Bone marrow smear; Pappenheim-stained:
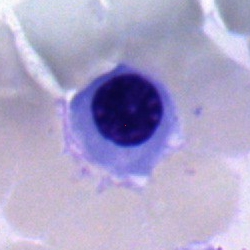Impression → nucleated red cell.